Bone marrow smear · MGG-stained:
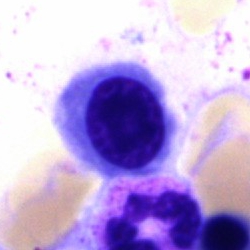A nucleated red cell.